Bone marrow aspirate smear.
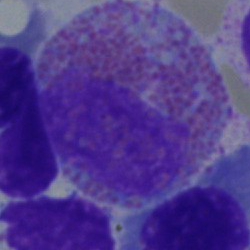

Cell type = eosinophilic granulocyte.